Bone marrow smear:
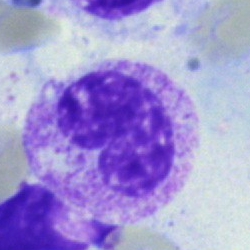

Morphology consistent with a metamyelocyte.